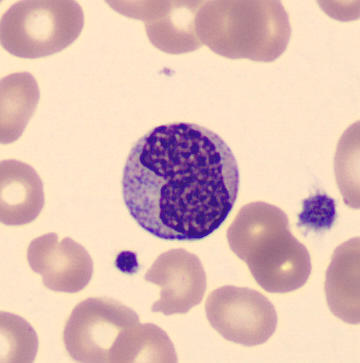 Metamyelocyte.